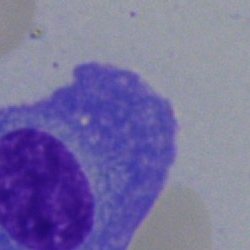
Morphology consistent with a plasma cell.